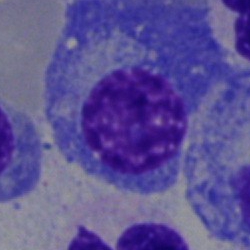 Classification — plasmacyte.